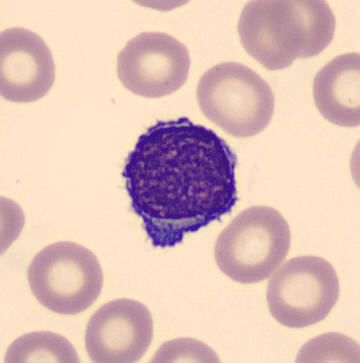The cell is lymphocyte. Peripheral blood film.